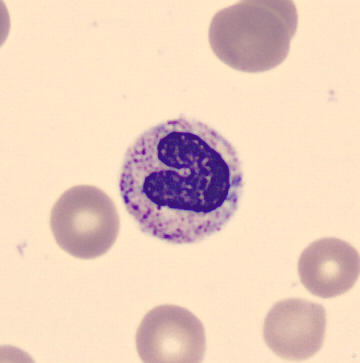Image: May Grünwald-Giemsa stain. Peripheral blood film.

Cell — stab cell.